250×250. Bone marrow smear:
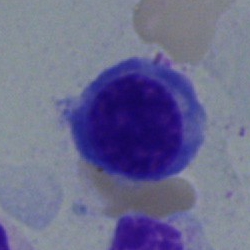 Q: What cell is this?
A: An erythroblast.